Single-cell crop. Bone marrow smear. May-Grünwald-Giemsa stain:
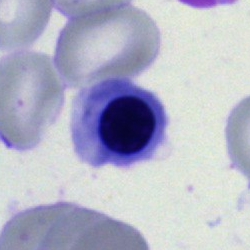

Q: Identify the cell.
A: Nucleated red blood cell.